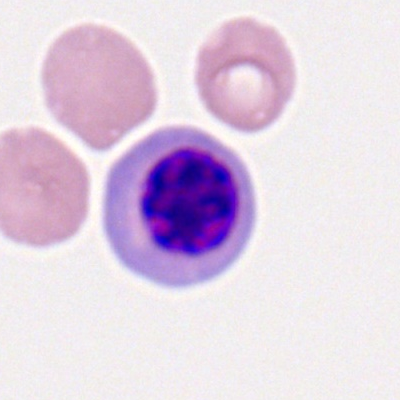Morphological class — erythroblast.